Pappenheim-stained. Bone marrow smear.
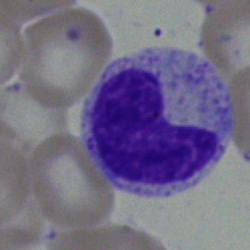

Morphology → metamyelocyte.